Bone marrow aspirate smear: 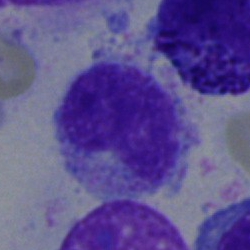
Cell: metamyelocyte.